Peripheral blood smear. Single-cell crop.
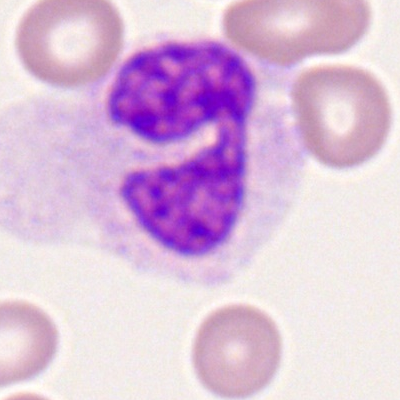

Monocyte.